Bone marrow aspirate smear; May-Grünwald-Giemsa/Pappenheim stain: 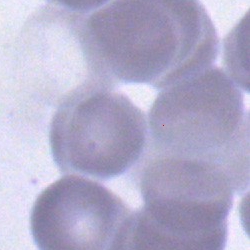

Showing a lymphocyte.